Peripheral blood film; Romanowsky-stained
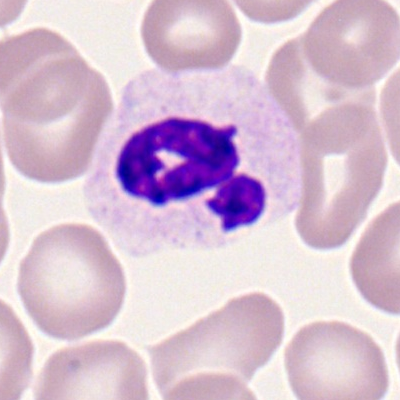Cell at the center identified as a polymorphonuclear neutrophil.